Bone marrow smear:
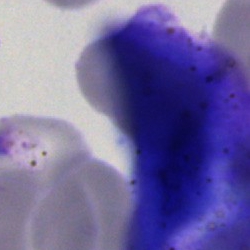
Classification: artifact.